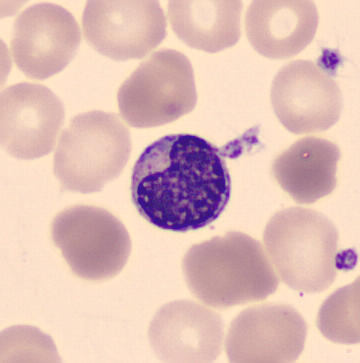
Peripheral blood film.
Metamyelocyte.